Peripheral blood smear — 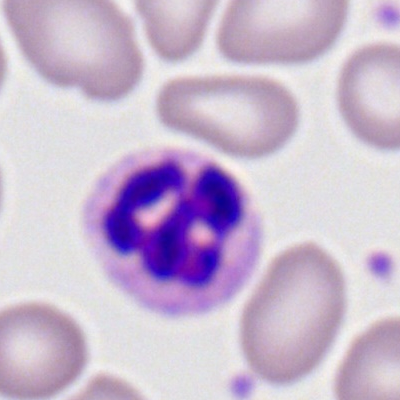

Specimen: peripheral blood film.
Cell type: neutrophil (segmented).